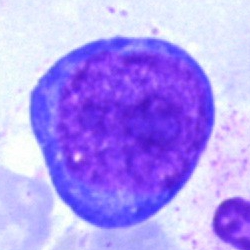The classification is pronormoblast.